Peripheral blood smear — 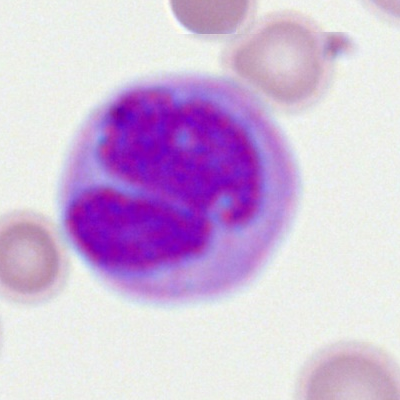

The classification is monocyte.